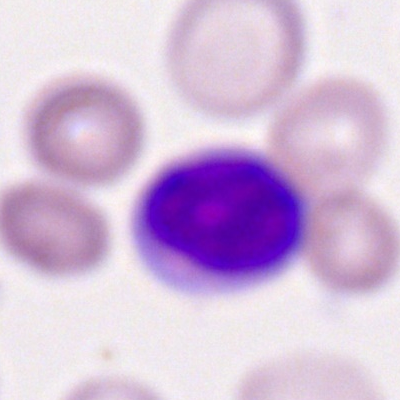

Morphological class — lymphocyte.